Peripheral blood smear · Romanowsky stain:
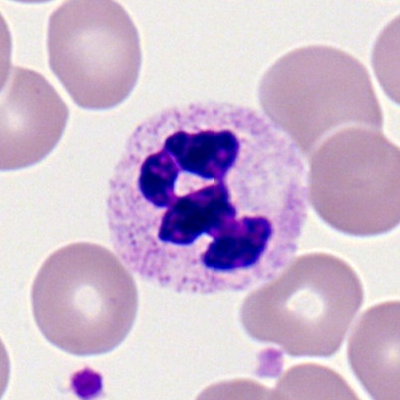
Segmented neutrophil.